Pappenheim-stained · 250×250 px · bone marrow smear
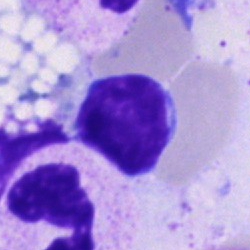Morphology — lymphocyte.